Bone marrow aspirate smear: 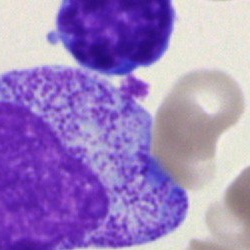Impression — progranulocyte.